Peripheral blood film.
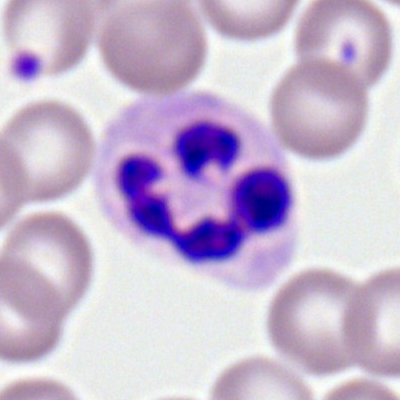

Q: What type of cell is this?
A: Segmented neutrophil.